Bone marrow aspirate smear. Image size 250×250. Cropped around one cell
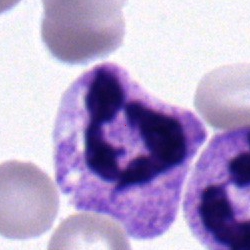
Q: What cell is this?
A: A segmented neutrophil.